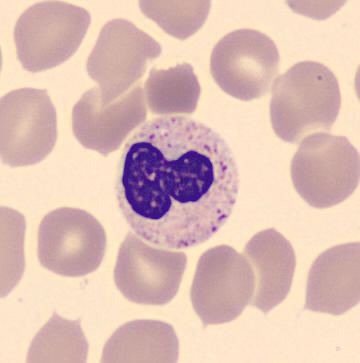

Morphology — polymorphonuclear neutrophil.